May-Grünwald-Giemsa stain; bone marrow smear — 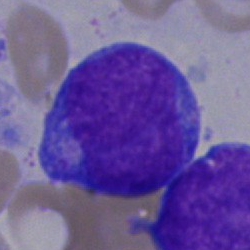 The cell shown is a blast.